Bone marrow aspirate smear — 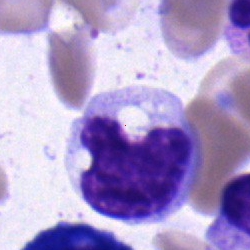Cell at the center identified as a monocyte.